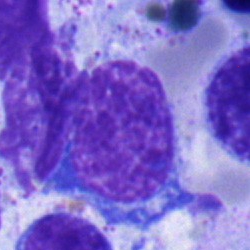
Specimen: bone marrow aspirate smear.
Morphological class: metamyelocyte.